Bone marrow aspirate smear — 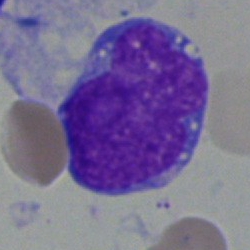 Showing a blast cell.